Bone marrow aspirate smear · 250×250 — 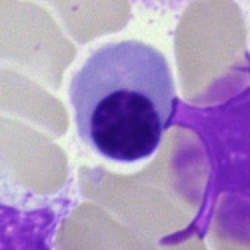

The morphological class is normoblast.